Peripheral blood film · Romanowsky-stained
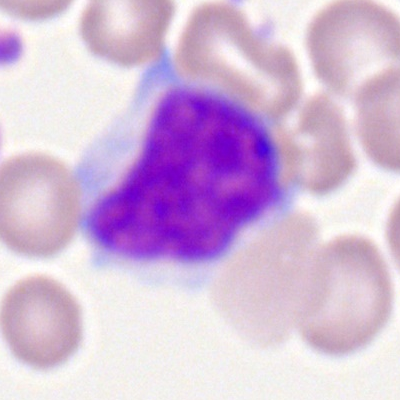{"cell_type": "typical lymphocyte", "lineage": "lymphoid"}